Bone marrow smear:
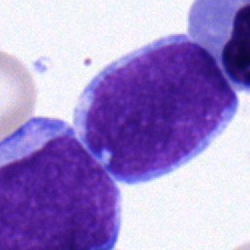 The cell is blast.